May-Grünwald-Giemsa stain · bone marrow aspirate smear · 40× oil immersion:
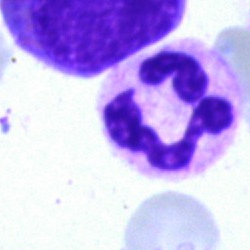Morphology → neutrophil (segmented).